Bone marrow smear — 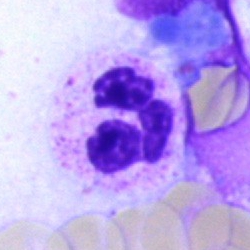
Specimen: bone marrow aspirate smear.
Cell type: segmented neutrophil.